Bone marrow aspirate smear.
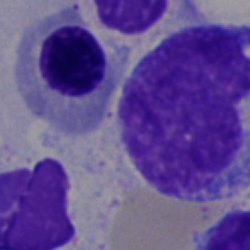Morphology → nucleated red cell.